Cell of interest centered in the field. Bone marrow smear — 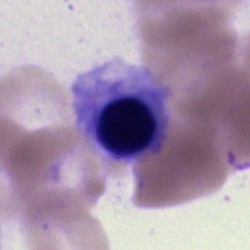

Nucleated red cell.